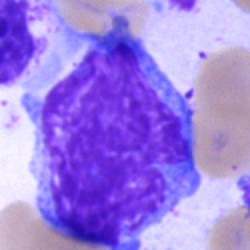

Single-cell crop from a bone marrow smear: monocyte.